250×250; bone marrow smear
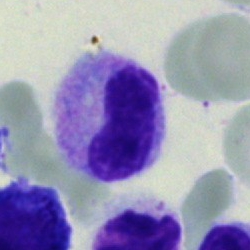
Showing a stab cell.